Bone marrow smear; 40× objective, oil immersion; field centered on one cell — 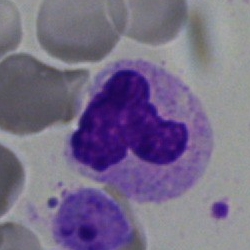Q: What type of cell is this?
A: A segmented neutrophil.